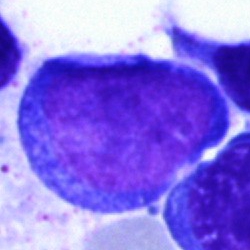 A proerythroblast on a bone marrow smear.